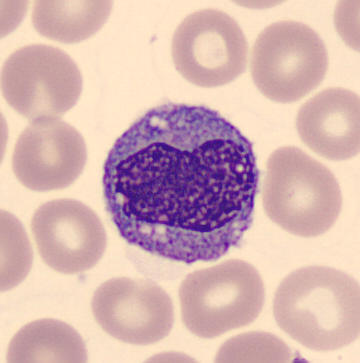 Monocyte.

Single-cell crop · CellaVision DM96 · peripheral blood smear.